250×250 · bone marrow aspirate smear:
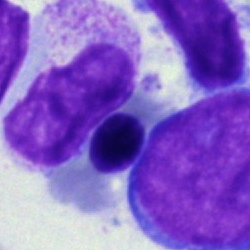

Morphological class = nucleated red cell.